Bone marrow aspirate smear; brightfield, 40× oil-immersion objective; cropped around one cell: 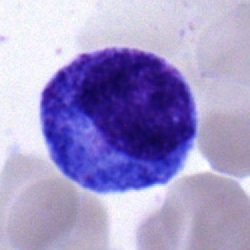 Showing a progranulocyte.